Bone marrow smear
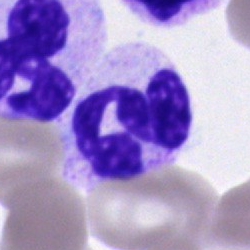A polymorphonuclear neutrophil.